Brightfield, 40× oil-immersion objective · bone marrow aspirate smear · Pappenheim-stained:
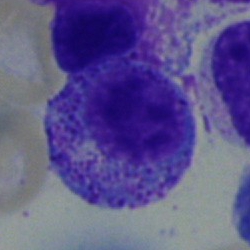
Myelocyte.